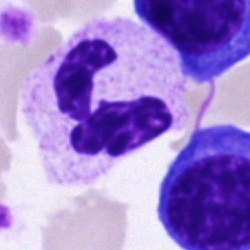
Cell — polymorphonuclear neutrophil.